250×250 · bone marrow aspirate smear — 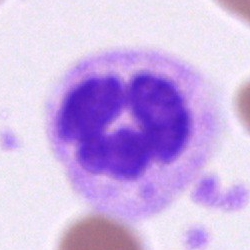Morphological class = segmented neutrophil.